MGG-stained · bone marrow smear: 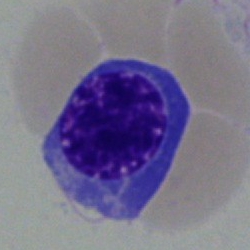

Morphological class: nucleated red cell.